Bone marrow smear; single-cell crop; May-Grünwald-Giemsa stain:
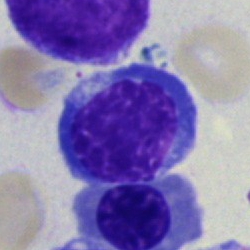 Specimen: bone marrow aspirate smear.
Classification: nucleated red blood cell.
Lineage: erythroid.